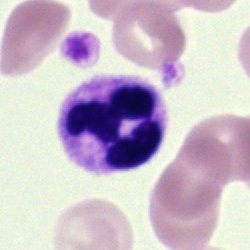

{"cell_type": "segmented neutrophil"}